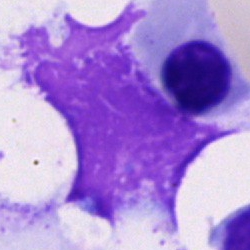Impression → artifact.